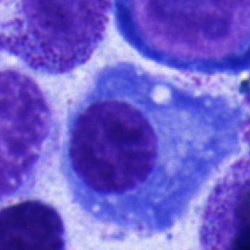 {"cell_type": "plasmacyte", "lineage": "lymphoid"}